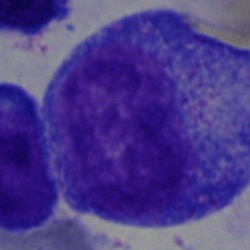Cell at the center identified as a progranulocyte.